Bone marrow aspirate smear: 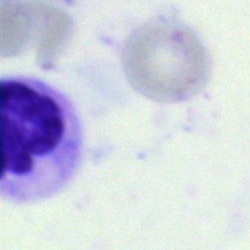 Q: What cell is this?
A: This is an unidentifiable cell.